Bone marrow aspirate smear · brightfield microscopy, 40× oil immersion
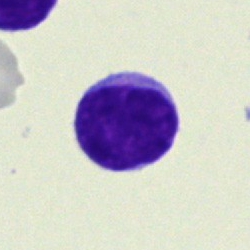

The classification is lymphocyte.